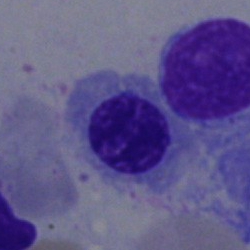
Morphology — nucleated red blood cell.